Field centered on one cell; bone marrow aspirate smear.
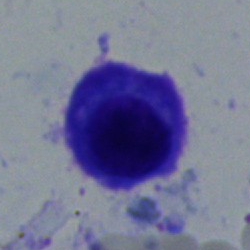Plasma cell.